Bone marrow aspirate smear; Pappenheim-stained; 40× oil immersion.
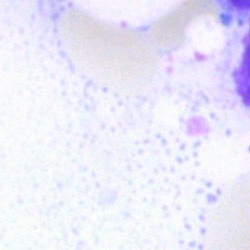
Morphology consistent with an artefact.